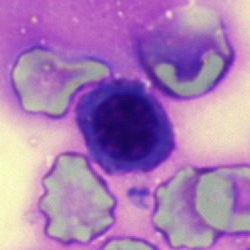
An erythroblast.